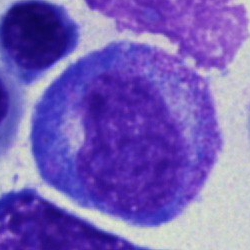This is a progranulocyte.